Bone marrow smear. Image size 250×250:
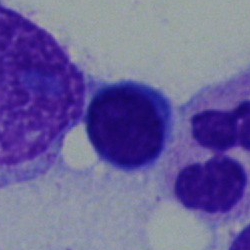The cell type is lymphocyte.